Bone marrow aspirate smear:
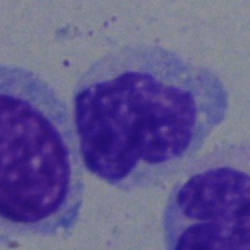Morphology → monocyte.